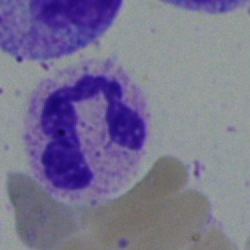 Q: What cell is this?
A: This is a segmented neutrophil.